Bone marrow aspirate smear
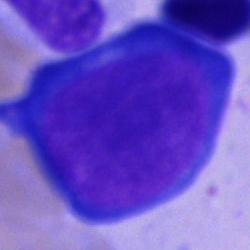 Classification: proerythroblast.